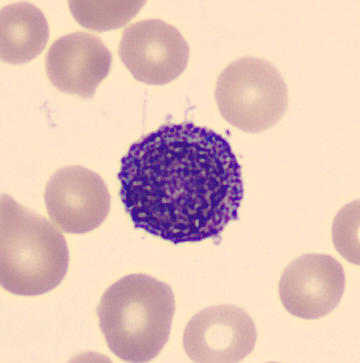
This is a myelocyte.